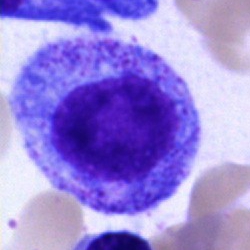
Q: What type of cell is this?
A: This is a progranulocyte.